Bone marrow smear
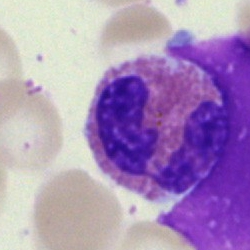

Morphological class: eosinophilic granulocyte.